Bone marrow smear
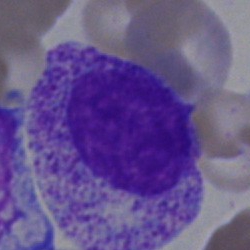Q: What type of cell is this?
A: Myelocyte.